Cell of interest centered in the field · bone marrow aspirate smear · 40× oil immersion:
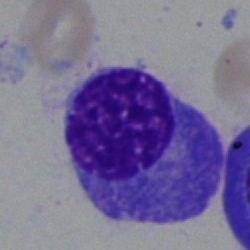

Impression → plasmacyte.